Bone marrow aspirate smear.
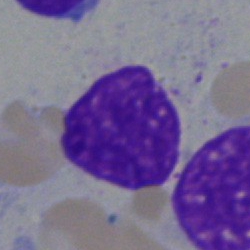 Cell type — artifact.